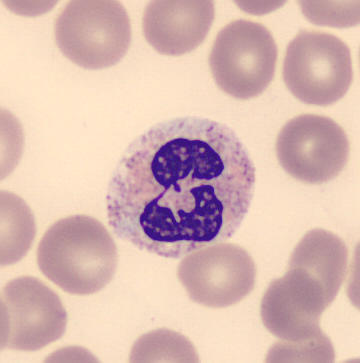
Cell type: polymorphonuclear neutrophil.